Bone marrow aspirate smear:
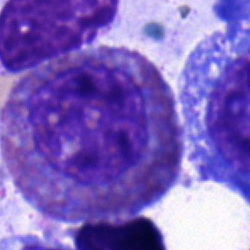

An eosinophil.